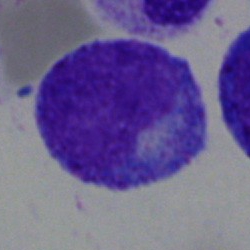 Morphology → progranulocyte.